Bone marrow aspirate smear · May-Grünwald-Giemsa stain
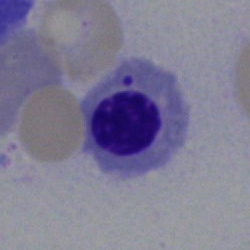

Cell type — normoblast.